Bone marrow aspirate smear:
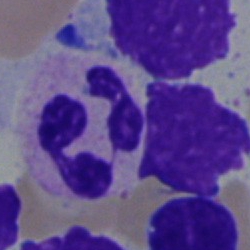

Q: What is shown here?
A: A polymorphonuclear neutrophil.